Bone marrow smear · May-Grünwald-Giemsa stain:
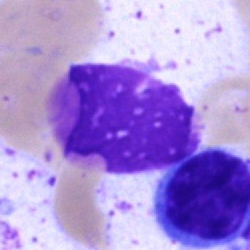 This is a lymphocyte.